Bone marrow aspirate smear: 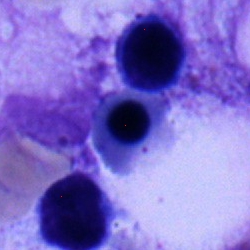

An erythroblast.